Image size 250×250 · bone marrow smear · May-Grünwald-Giemsa/Pappenheim stain
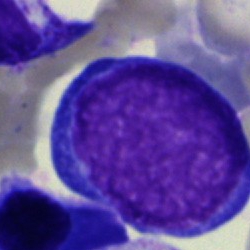The classification is proerythroblast.